Peripheral blood smear · 100× oil immersion
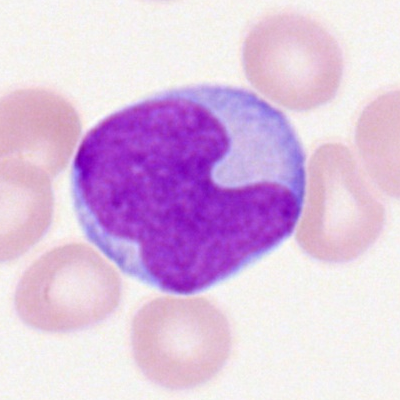 Myeloid blast.